Pappenheim-stained. Bone marrow aspirate smear — 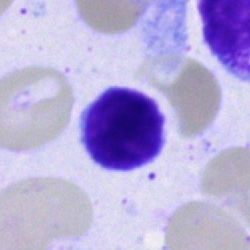

Lymphocyte.